Cropped around one cell; bone marrow smear — 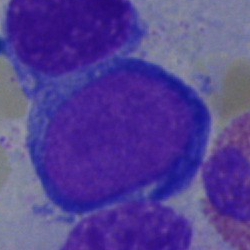 Morphological class — proerythroblast.